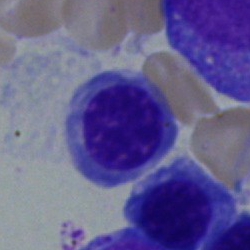Q: What type of cell is this?
A: A nucleated red blood cell.